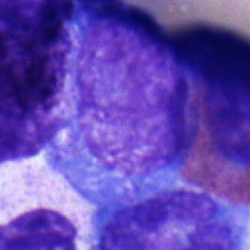Cell: progranulocyte.